Bone marrow aspirate smear: 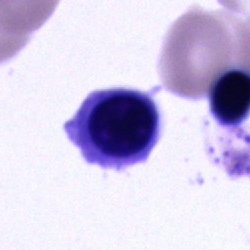Showing an erythroblast.